Cropped around one cell · 40× oil immersion · bone marrow aspirate smear:
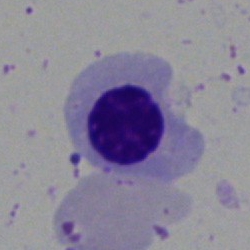

Cell = nucleated red blood cell.